May-Grünwald-Giemsa/Pappenheim stain. Bone marrow smear. Field centered on one cell — 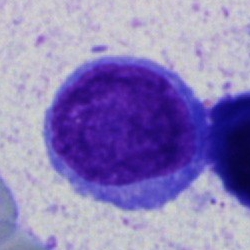

This is a lymphocyte.